Bone marrow smear.
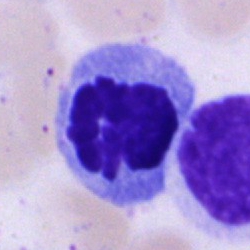Cell = nucleated red cell.